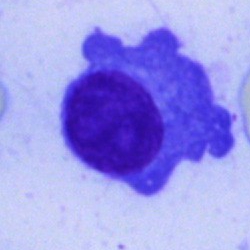 Impression → plasmacyte.